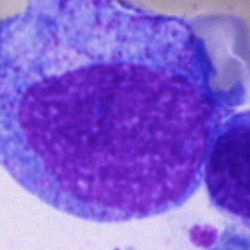 {"cell_type": "promyelocyte"}